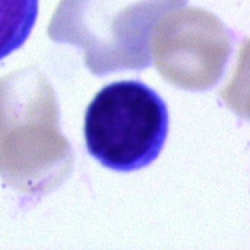

The cell shown is a lymphocyte.